100× oil immersion, 14.14 px/µm. Romanowsky-stained. Peripheral blood film.
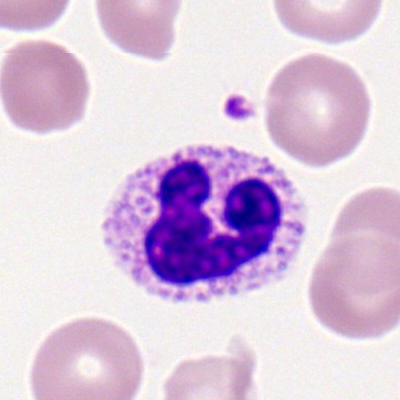 This is a segmented neutrophil.